Bone marrow aspirate smear. May-Grünwald-Giemsa/Pappenheim stain. Brightfield microscopy, 40× oil immersion.
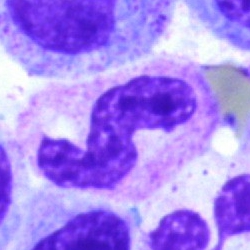

A neutrophil (segmented).